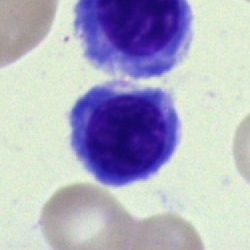 {"cell_type": "normoblast", "lineage": "erythroid"}